Bone marrow aspirate smear — 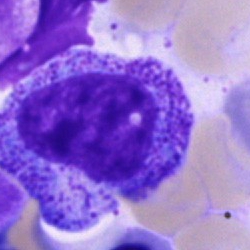 Specimen: bone marrow aspirate smear.
Morphological class: promyelocyte.